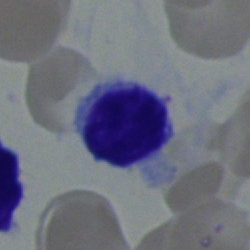 Morphology → lymphocyte.